Bone marrow smear: 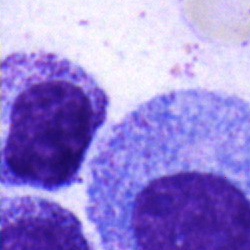 Q: What is shown here?
A: Myelocyte.